Bone marrow smear.
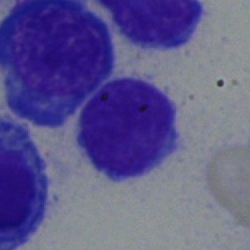

Morphology consistent with a lymphocyte.